Pappenheim-stained. Bone marrow aspirate smear. Brightfield microscopy, 40× oil immersion
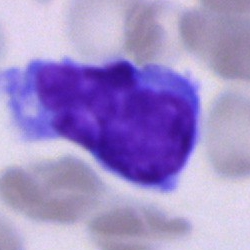This is an unidentifiable cell.